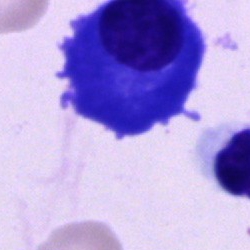Q: Identify the cell.
A: A plasmacyte.